MGG-stained · bone marrow smear.
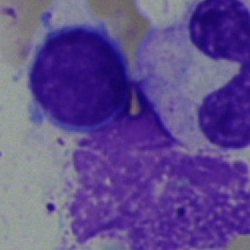 The cell is lymphocyte.